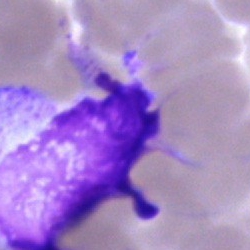
Single-cell crop from a bone marrow smear: artefact.